Bone marrow smear — 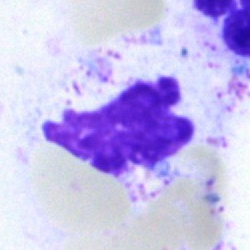Morphological class — artifact.